Bone marrow aspirate smear; Pappenheim-stained — 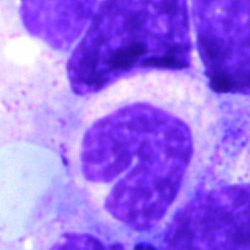

Q: What is the morphological classification of this cell?
A: A stab cell.